Bone marrow aspirate smear — 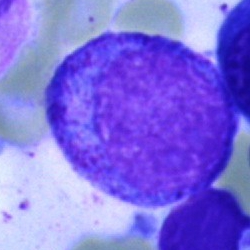

Morphological class: promyelocyte.